Brightfield microscopy, 40× oil immersion · bone marrow smear · image size 250×250: 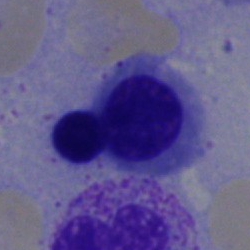
Normoblast.